Bone marrow aspirate smear · single-cell crop:
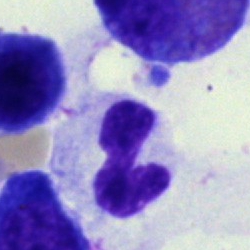Impression — neutrophil (segmented).